Bone marrow aspirate smear: 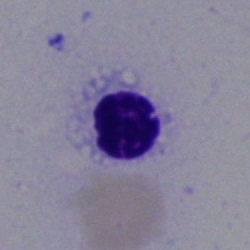

Classification — erythroblast.